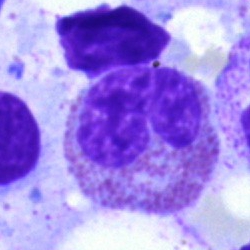
The classification is eosinophil.